Pappenheim-stained · bone marrow aspirate smear · cropped around one cell: 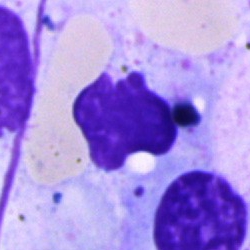Showing an artifact.